Bone marrow smear. Cell of interest centered in the field. Brightfield, 40× oil-immersion objective: 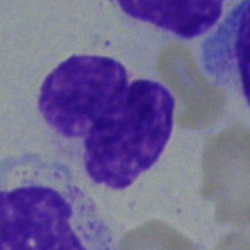
Polymorphonuclear neutrophil.